Bone marrow smear · 250 by 250 pixels — 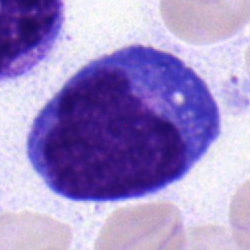
Classification: monocyte.